Bone marrow smear — 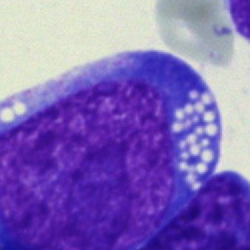
Impression — blast.